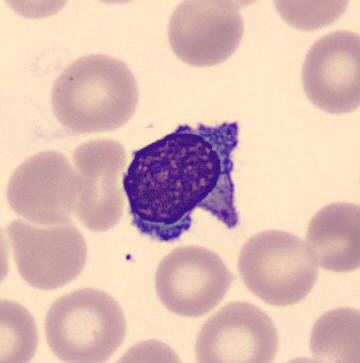 Acquisition: Peripheral blood smear.

This is a lymphocyte.